40× oil immersion. Cell of interest centered in the field. Bone marrow smear:
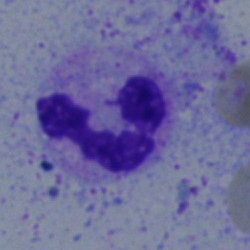

Segmented neutrophil.